Bone marrow smear.
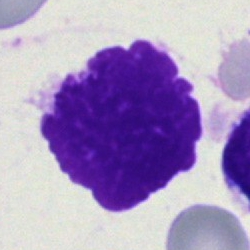Specimen: bone marrow smear.
Cell type: artifact.